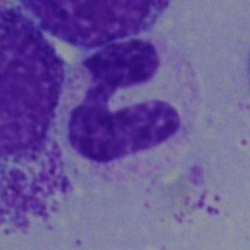

Classification = segmented neutrophil.